Bone marrow smear
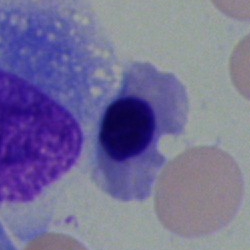

Classification — erythroblast.